Bone marrow smear
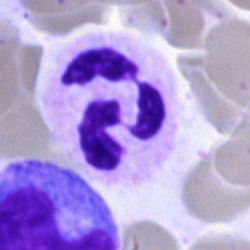Morphology → neutrophil (segmented).